Bone marrow aspirate smear. Single-cell crop
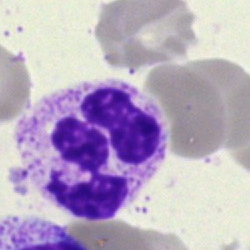
Specimen: bone marrow smear.
Cell: neutrophil (segmented).
Lineage: myeloid.